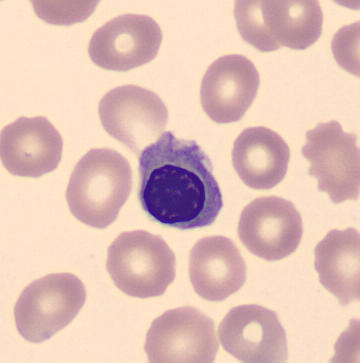

The cell type is nucleated red blood cell. Preparation: Peripheral blood smear.